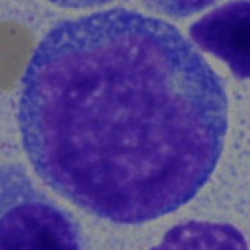 Q: What is shown here?
A: It is a blast.